Bone marrow aspirate smear:
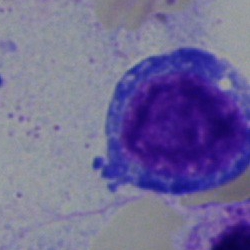 A pronormoblast.